Peripheral blood smear; 400×400; Romanowsky-type stain
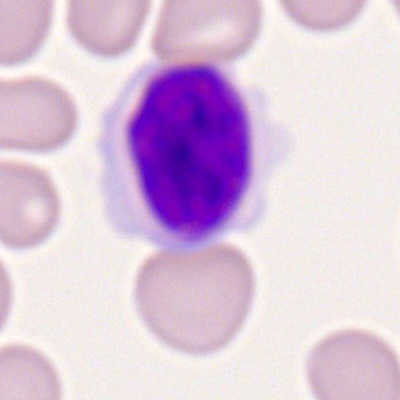 Specimen: peripheral blood film.
Classification: typical lymphocyte.